Single-cell crop; peripheral blood film.
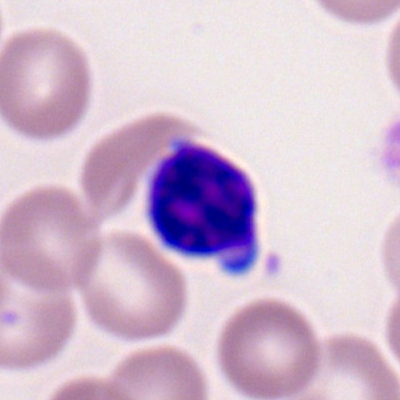

Morphological class = typical lymphocyte.